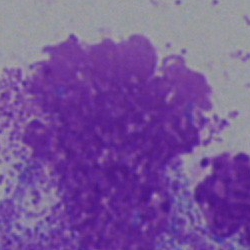

Specimen: bone marrow aspirate smear.
Classification: artifact.